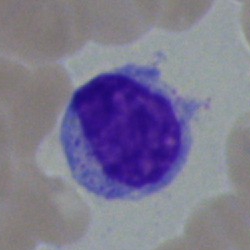
Q: What cell is this?
A: A lymphocyte.